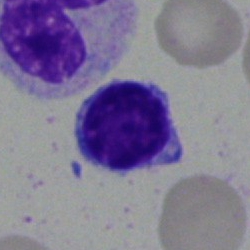 Cell at the center identified as a lymphocyte.